Bone marrow aspirate smear: 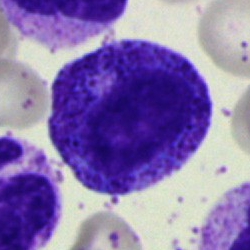
Specimen: bone marrow smear.
Cell: progranulocyte.